May-Grünwald-Giemsa stain · bone marrow aspirate smear: 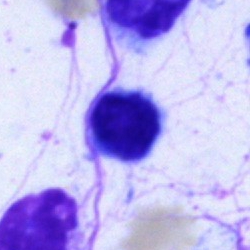Showing an artefact.